Brightfield microscopy, 40× oil immersion · bone marrow smear · May-Grünwald-Giemsa stain:
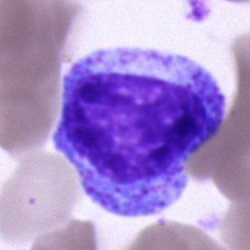
Morphology consistent with a promyelocyte.